Brightfield, 40× oil-immersion objective · bone marrow smear · cell of interest centered in the field:
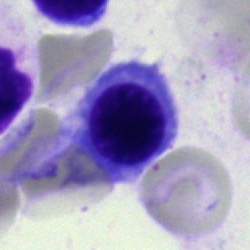Morphology consistent with a nucleated red cell.